Peripheral blood smear; field centered on one cell
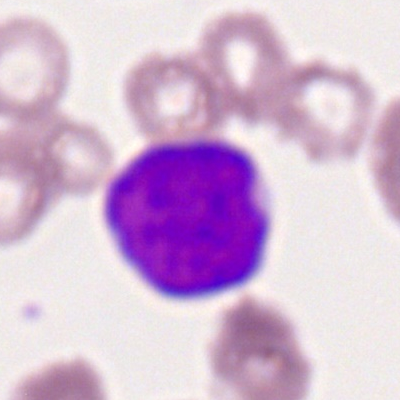 The cell type is myeloid blast.